Brightfield microscopy, 40× oil immersion. Bone marrow smear
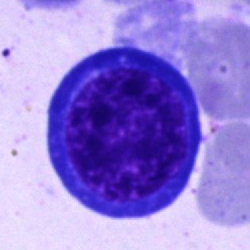 Morphology consistent with a nucleated red blood cell.